Cell of interest centered in the field. Bone marrow smear:
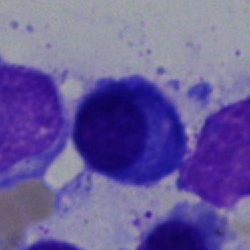

A plasma cell.